Bone marrow aspirate smear: 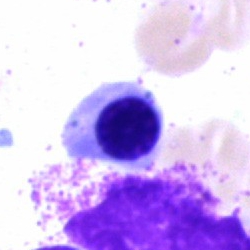 Specimen: bone marrow smear.
Classification: nucleated red blood cell.